Bone marrow smear: 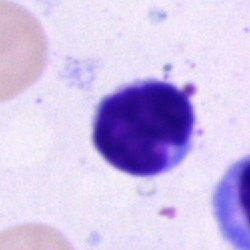
Morphology — lymphocyte.